Bone marrow aspirate smear. 250×250 px: 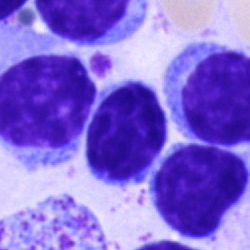

The cell type is lymphocyte.